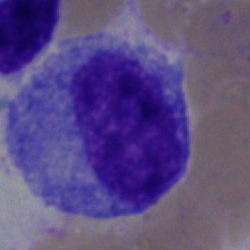

Bone marrow smear showing a progranulocyte.